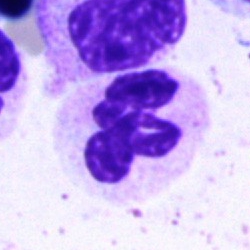

Bone marrow aspirate smear, cell at the center — polymorphonuclear neutrophil.